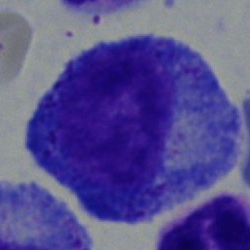Morphological class — progranulocyte.